Peripheral blood smear.
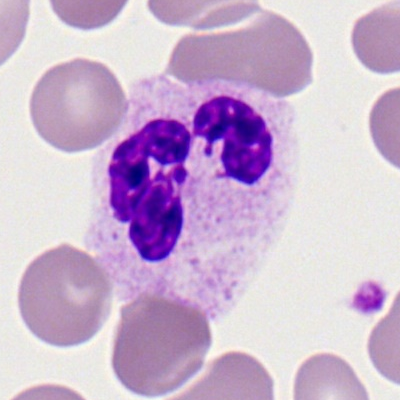

Neutrophil (segmented).